Bone marrow aspirate smear.
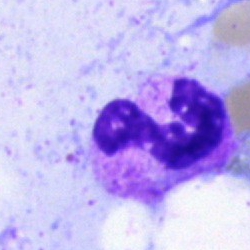
Impression — neutrophil (segmented).